Bone marrow smear
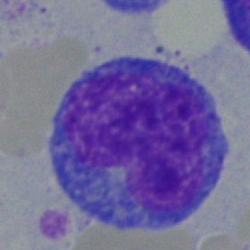 Specimen: bone marrow smear.
Morphological class: monocyte.